Peripheral blood smear: 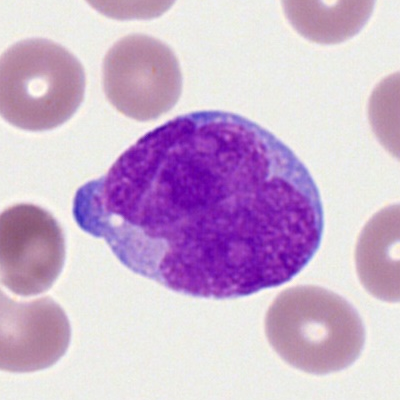Morphological class = myeloid blast.